Bone marrow aspirate smear: 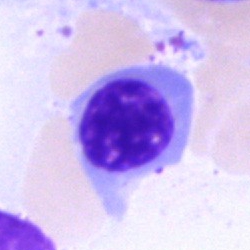

Specimen: bone marrow smear.
Cell type: erythroblast.
Lineage: erythroid.